Bone marrow smear: 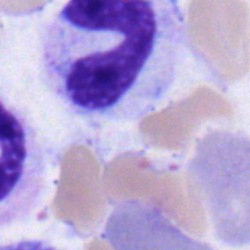
The cell shown is a segmented neutrophil.